Bone marrow aspirate smear:
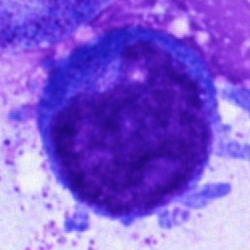

Impression → proerythroblast.